Cell of interest centered in the field; bone marrow aspirate smear
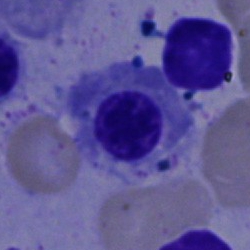
Showing a normoblast.